Bone marrow smear · 40× objective, oil immersion — 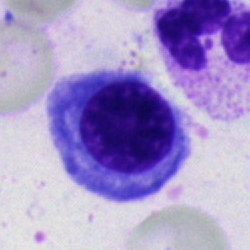
Specimen: bone marrow smear.
Cell type: nucleated red blood cell.
Lineage: erythroid.